Bone marrow smear — 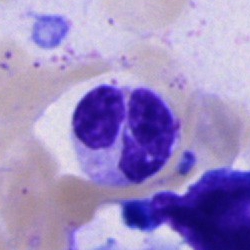Q: Which cell type is shown here?
A: It is a neutrophil (segmented).